Bone marrow aspirate smear
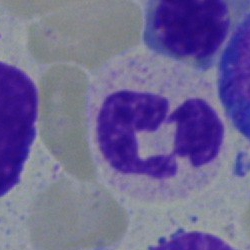A neutrophil (band).